Bone marrow aspirate smear — 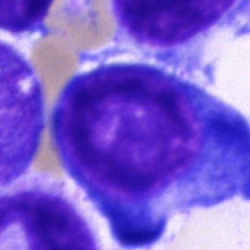Morphology consistent with a pronormoblast.